Field centered on one cell · bone marrow smear — 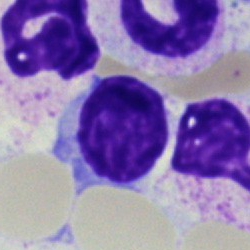The classification is lymphocyte.